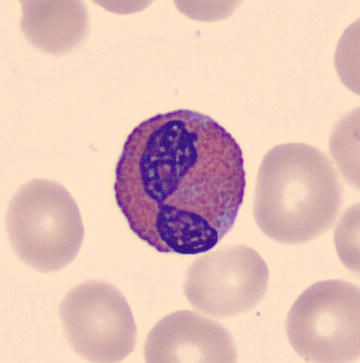Image: May-Grünwald-Giemsa-stained · peripheral blood film.
An eosinophil.